Bone marrow aspirate smear — 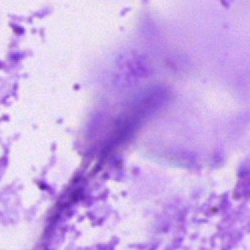

Cell type: artefact.